Single-cell crop. MGG-stained. Bone marrow aspirate smear:
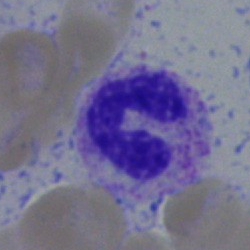

Cell type: segmented neutrophil.